Bone marrow aspirate smear; May-Grünwald-Giemsa stain — 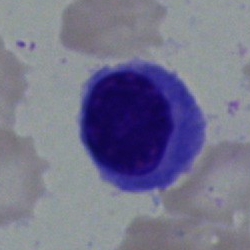
Morphology consistent with a plasma cell.